Bone marrow smear:
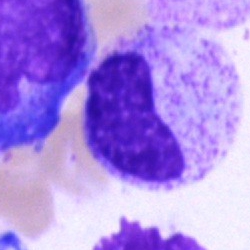Impression — metamyelocyte.